40× oil immersion; 250×250; bone marrow smear:
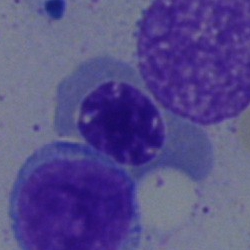 Classification — nucleated red cell.